Bone marrow smear; May-Grünwald-Giemsa/Pappenheim stain
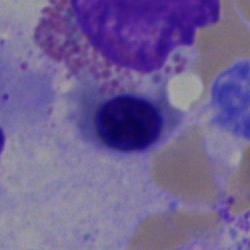
Morphological class: normoblast.